Bone marrow smear. Image size 250×250.
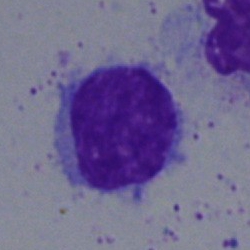

Q: Identify the cell.
A: Lymphocyte.